Bone marrow smear:
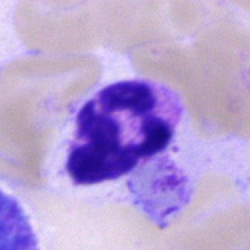The morphological class is segmented neutrophil.